250×250; bone marrow smear.
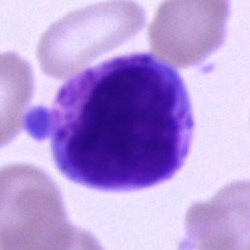

This is an unidentifiable cell.